Bone marrow smear; brightfield microscopy, 40× oil immersion.
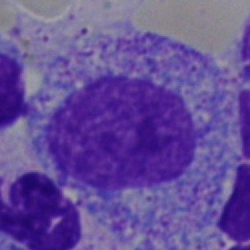

Cell at the center identified as a promyelocyte.